Peripheral blood film: 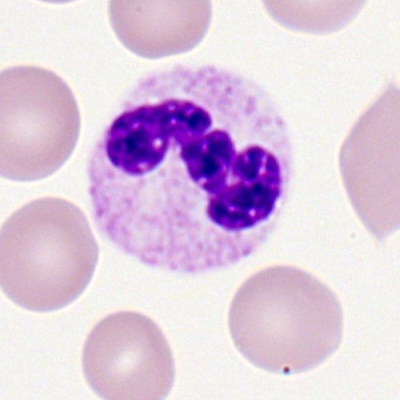
The classification is segmented neutrophil.